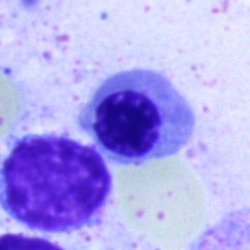 Q: What is the morphological classification of this cell?
A: It is a normoblast.